Bone marrow smear. Image size 250×250: 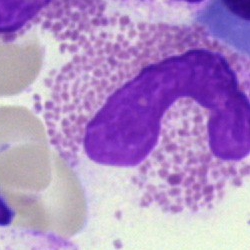Morphology → eosinophil.